Bone marrow aspirate smear
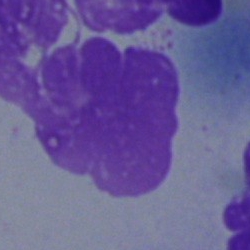Q: What is shown here?
A: Artifact.